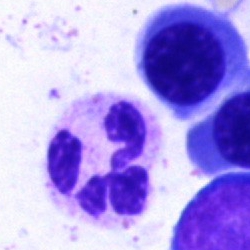

Q: What cell is this?
A: A segmented neutrophil.